Peripheral blood film.
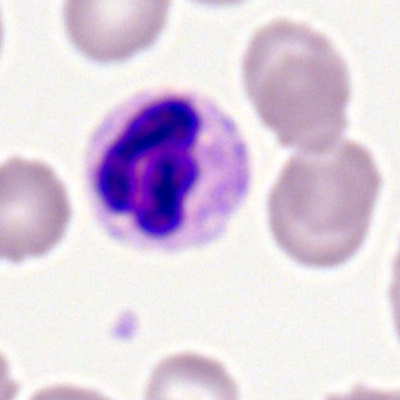

Polymorphonuclear neutrophil.